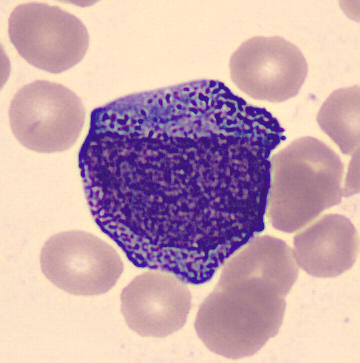Acquisition: Peripheral blood smear.
Cell — promyelocyte.